Peripheral blood smear
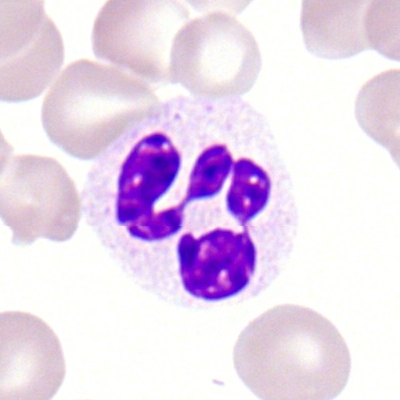

A segmented neutrophil.